Bone marrow smear: 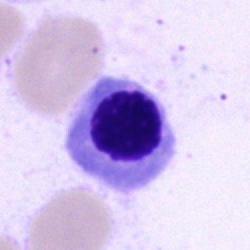 The cell is nucleated red cell.